Image size 250×250 · brightfield microscopy, 40× oil immersion · bone marrow aspirate smear
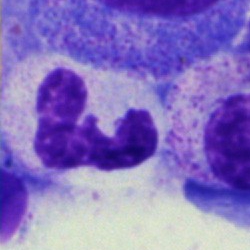Showing a neutrophil (segmented).